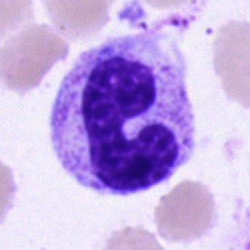Bone marrow smear showing a band-form neutrophil.